Romanowsky-stained; peripheral blood film; 400 by 400 pixels
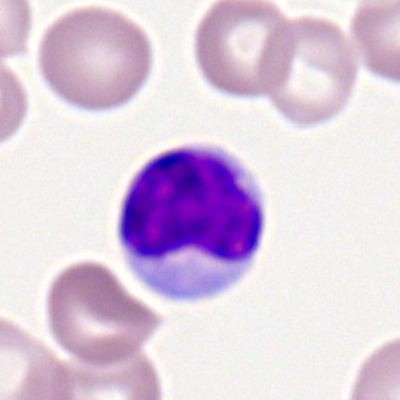

This is a lymphocyte.